Imaged on a CellaVision DM96 analyser; peripheral blood film; image size 360×363: 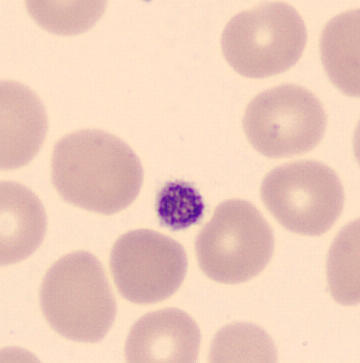Classification: platelet.